Bone marrow aspirate smear — 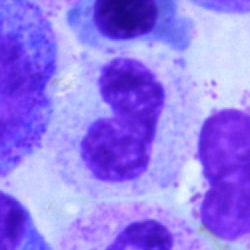Q: What cell is this?
A: It is a band neutrophil.